May-Grünwald-Giemsa/Pappenheim stain; cropped around one cell; bone marrow smear
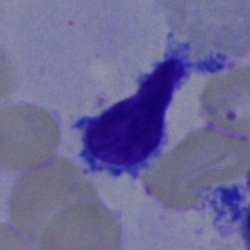 Specimen: bone marrow aspirate smear.
Cell: lymphocyte.